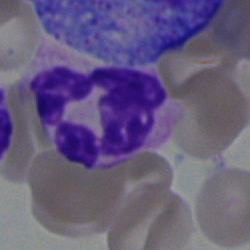 Classification = segmented neutrophil.